Bone marrow aspirate smear — 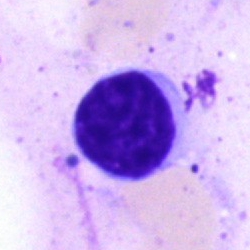

The classification is lymphocyte.